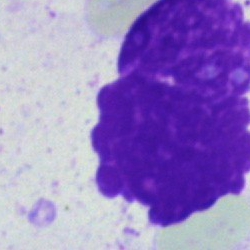

Single-cell crop from a bone marrow smear: artifact.